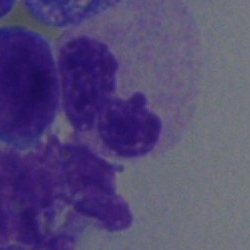A neutrophil (segmented) on a bone marrow smear.